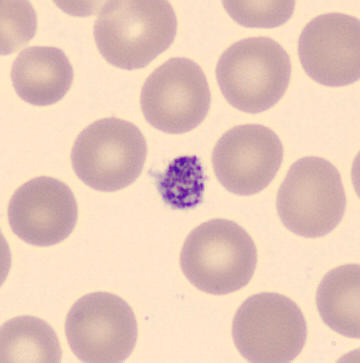

Morphology consistent with a platelet (thrombocyte).
Acquisition: Peripheral blood film; imaged on a CellaVision DM96 analyser.